Peripheral blood film — 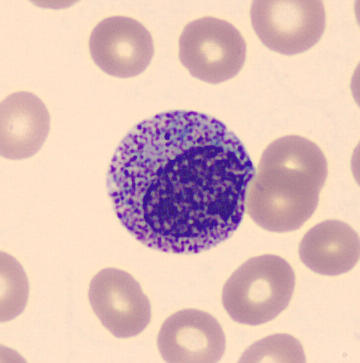
Cell = myelocyte.